Bone marrow smear
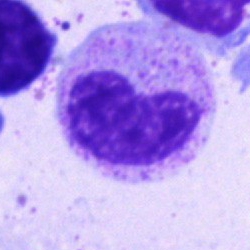 The cell shown is a metamyelocyte.